Bone marrow smear:
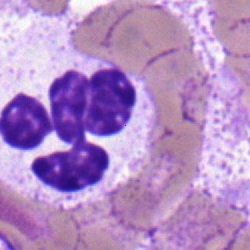 Specimen: bone marrow smear.
Cell: polymorphonuclear neutrophil.
Lineage: myeloid.